Bone marrow smear: 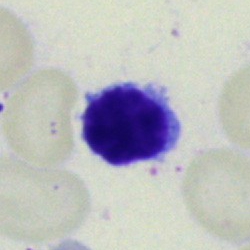 {"cell_type": "lymphocyte", "lineage": "lymphoid"}